Bone marrow smear — 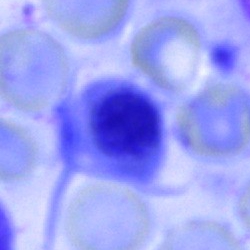 Morphology consistent with an erythroblast.